Cropped around one cell · bone marrow aspirate smear:
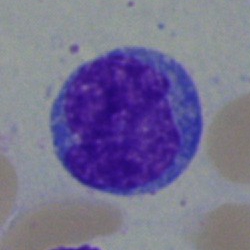A blast.